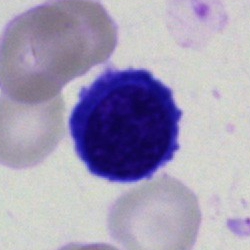 Specimen: bone marrow aspirate smear.
Morphological class: normoblast.
Lineage: erythroid.